Brightfield, 40× oil-immersion objective. Bone marrow aspirate smear. MGG-stained:
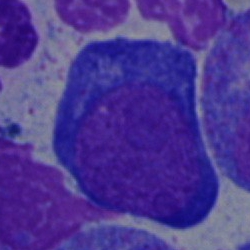
{"cell_type": "proerythroblast", "lineage": "erythroid"}